Bone marrow aspirate smear.
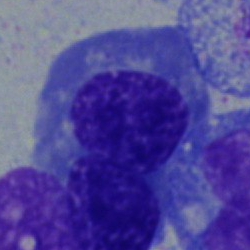Morphology → erythroblast.